Brightfield microscopy, 40× oil immersion. Bone marrow aspirate smear
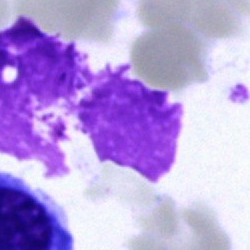

Q: What is shown here?
A: It is an artifact.